Bone marrow smear:
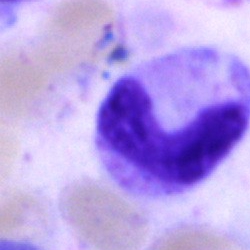A band-form neutrophil.